Bone marrow smear · image size 250×250: 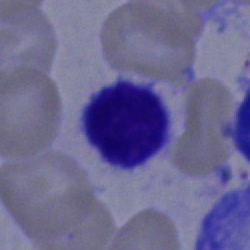A lymphocyte.